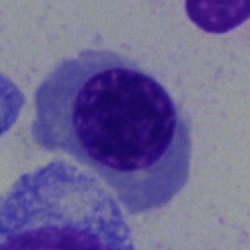Impression → nucleated red cell.